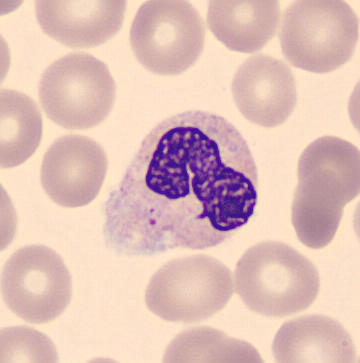
Preparation: Peripheral blood film. Impression → stab cell.